Bone marrow aspirate smear.
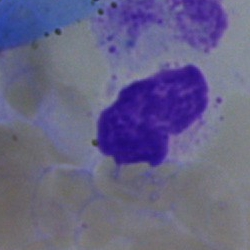 {"cell_type": "neutrophil (segmented)", "lineage": "myeloid"}